Bone marrow aspirate smear; brightfield microscopy, 40× oil immersion: 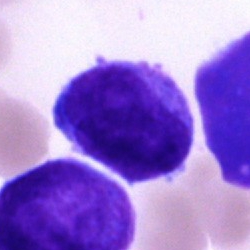 This is a blast cell.